Bone marrow smear — 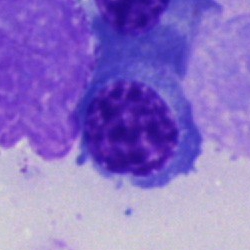 The cell is nucleated red blood cell.